Bone marrow smear. 250×250 px. Pappenheim-stained: 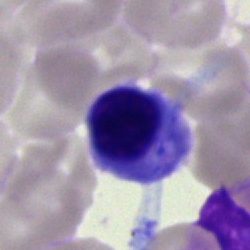
Impression — erythroblast.